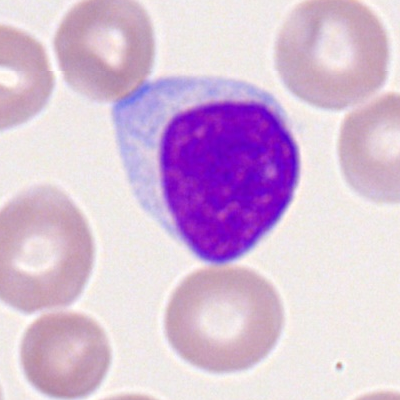

Specimen: peripheral blood film.
Cell type: typical lymphocyte.
Lineage: lymphoid.